Bone marrow smear · MGG-stained · single-cell crop:
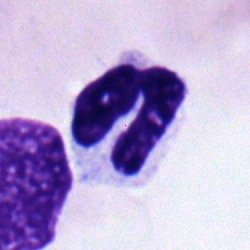Specimen: bone marrow smear.
Cell type: polymorphonuclear neutrophil.
Lineage: myeloid.